Cropped around one cell · May-Grünwald-Giemsa/Pappenheim stain · bone marrow smear:
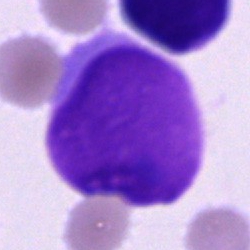 Impression → artefact.